May-Grünwald-Giemsa stain · bone marrow smear: 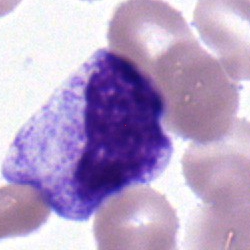

{"cell_type": "metamyelocyte", "lineage": "myeloid"}